250×250; bone marrow smear: 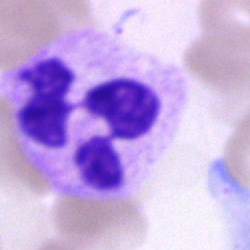
Morphology — neutrophil (segmented).